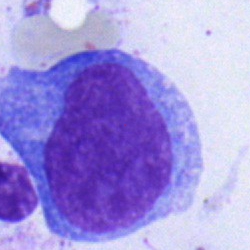
Showing a blast.